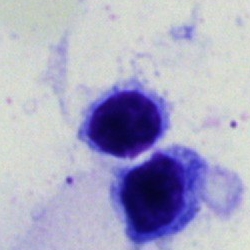

Specimen: bone marrow smear.
Cell: nucleated red cell.
Lineage: erythroid.